Bone marrow aspirate smear
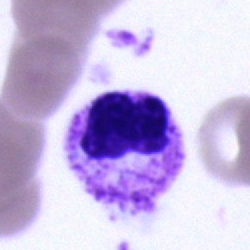Q: What type of cell is this?
A: Segmented neutrophil.